Bone marrow smear. Single-cell crop. 40× objective, oil immersion:
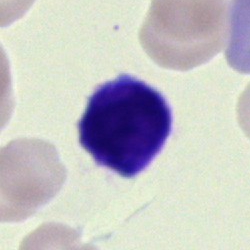A lymphocyte.